Pappenheim-stained · bone marrow smear · single-cell crop.
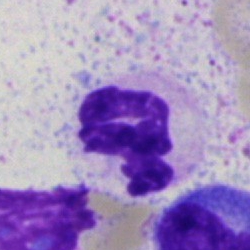
Classification — polymorphonuclear neutrophil.